Image size 250×250. Bone marrow aspirate smear: 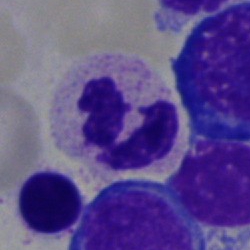 Cell: polymorphonuclear neutrophil.